Bone marrow smear.
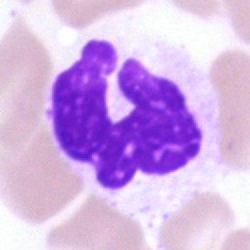 Cell: artefact.